Bone marrow aspirate smear; image size 250×250
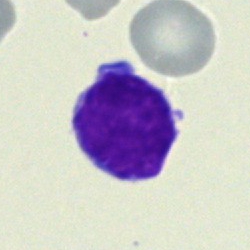Morphology consistent with a lymphocyte.